Bone marrow aspirate smear — 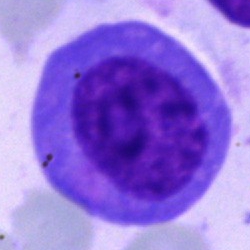
A blast.